Bone marrow aspirate smear · brightfield microscopy, 40× oil immersion.
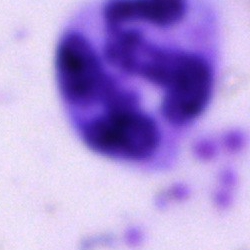
Morphology — polymorphonuclear neutrophil.